250×250 px · bone marrow smear — 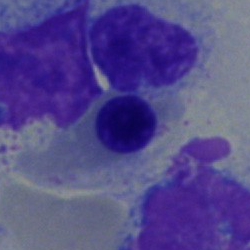Cell = nucleated red cell.